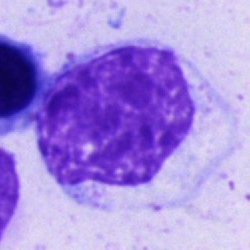
Single-cell crop from a bone marrow smear: unidentifiable cell.